Bone marrow smear.
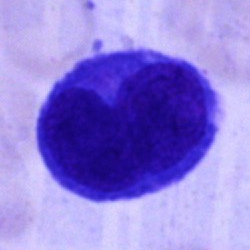
Blast cell.